Bone marrow smear; 250×250 px.
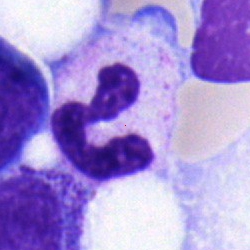 Morphology consistent with a neutrophil (segmented).